250×250 px; bone marrow smear — 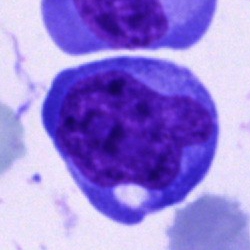
The cell shown is a blast.